Brightfield, 40× oil-immersion objective; May-Grünwald-Giemsa stain; bone marrow smear.
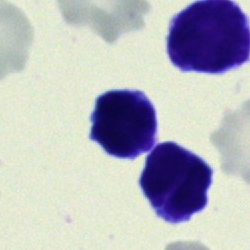 Morphology → lymphocyte.